Brightfield microscopy, 40× oil immersion; bone marrow smear: 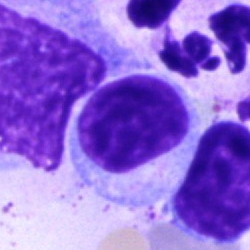

Cell = lymphocyte.